Bone marrow aspirate smear — 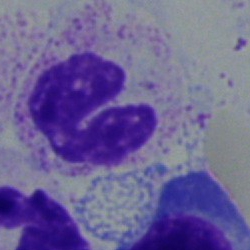
Q: What type of cell is this?
A: Stab cell.